Brightfield microscopy, 40× oil immersion. Bone marrow aspirate smear: 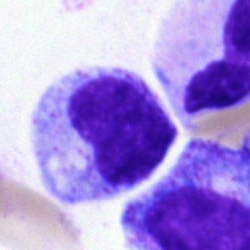 Cell = metamyelocyte.